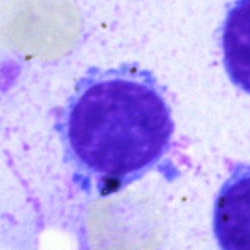Morphology consistent with a lymphocyte.